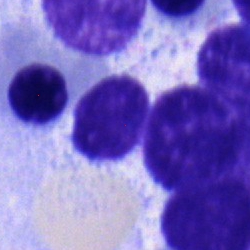 Lymphocyte.